Bone marrow smear.
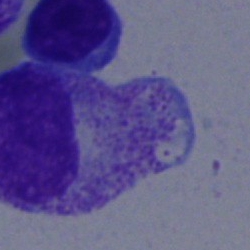
The cell shown is a myelocyte.